40× oil immersion. Bone marrow aspirate smear. Pappenheim-stained.
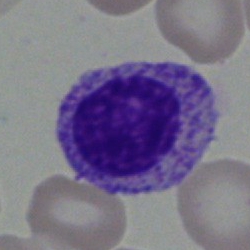Cell at the center identified as a myelocyte.